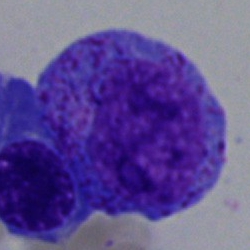 The morphological class is promyelocyte.